Peripheral blood smear.
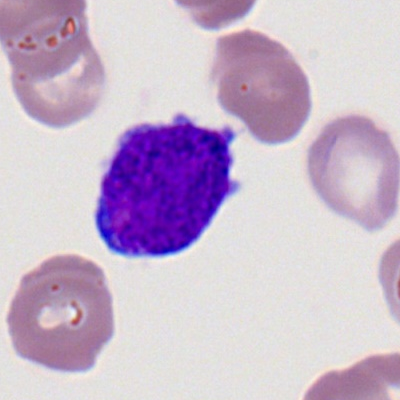 Cell at the center identified as a myeloblast.